Peripheral blood smear: 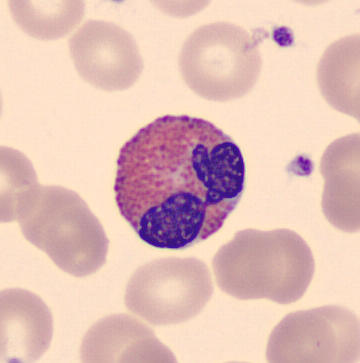

Cell at the center identified as an eosinophilic granulocyte.